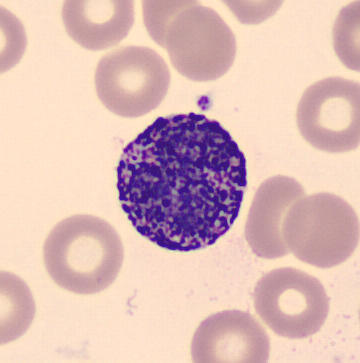
Image size 360×363. Field centered on one cell. Peripheral blood film.
Q: Which cell type is shown here?
A: This is a basophilic granulocyte.